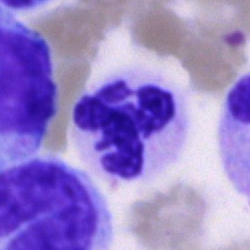
Cell type: neutrophil (segmented).